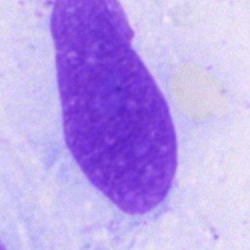
Cell at the center identified as an artifact.